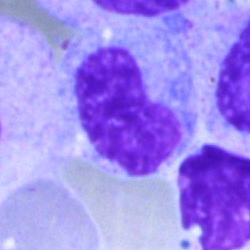 This is a band neutrophil.